Bone marrow smear; 40× objective, oil immersion — 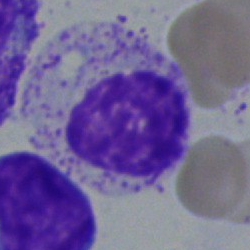Morphology consistent with a myelocyte.